Cropped around one cell; bone marrow aspirate smear:
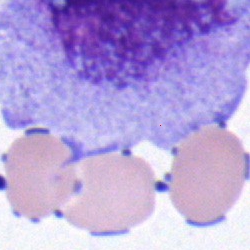
The morphological class is blast cell.